Bone marrow smear — 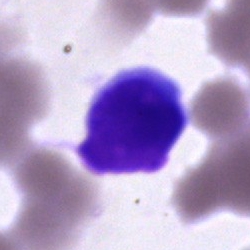
Q: What is shown here?
A: An artefact.